Bone marrow smear:
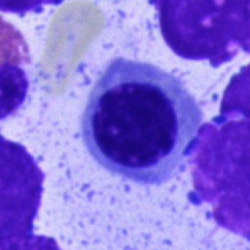 Cell type: nucleated red cell.